May-Grünwald-Giemsa/Pappenheim stain · 40× oil immersion · bone marrow smear:
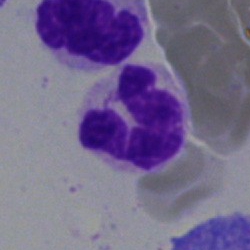

Showing a segmented neutrophil.